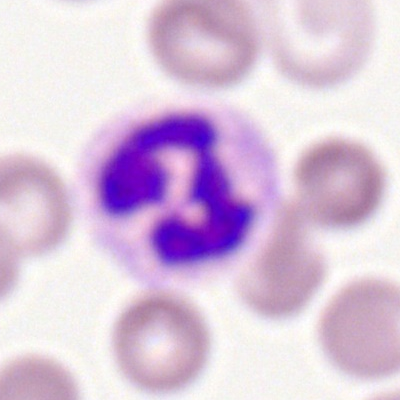
{"cell_type": "polymorphonuclear neutrophil", "lineage": "myeloid"}